Peripheral blood smear.
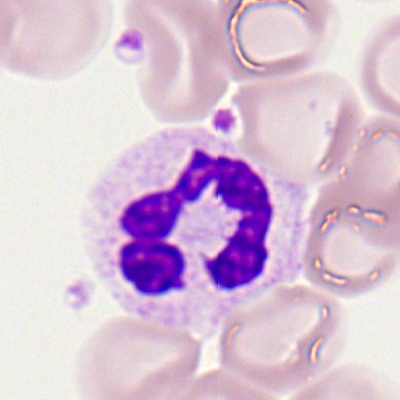This is a neutrophil (segmented).